40× oil immersion. Bone marrow aspirate smear: 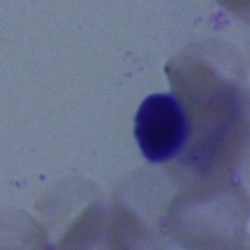A lymphocyte.